Bone marrow aspirate smear.
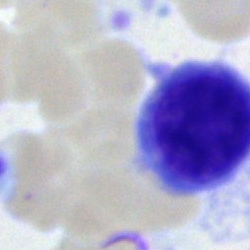 Specimen: bone marrow smear.
Cell: nucleated red blood cell.
Lineage: erythroid.